MGG-stained. Bone marrow smear:
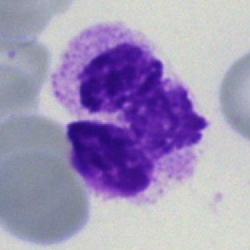Cell type — polymorphonuclear neutrophil.